Image size 250×250. MGG-stained. Bone marrow aspirate smear.
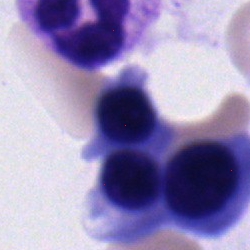
Normoblast.